Bone marrow smear
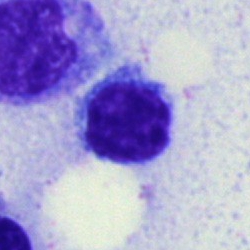
Specimen: bone marrow aspirate smear.
Morphological class: lymphocyte.
Lineage: lymphoid.